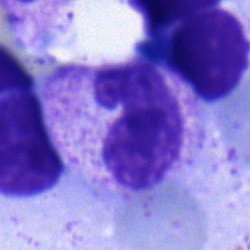

Q: Which cell type is shown here?
A: A stab cell.